Peripheral blood smear. 100× objective, oil immersion
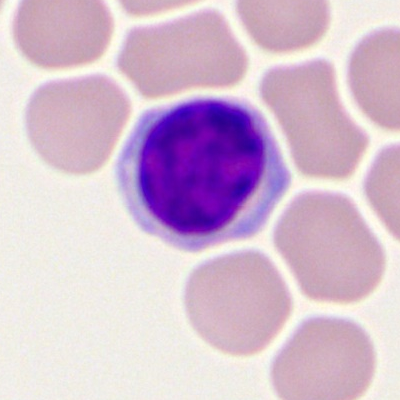 Typical lymphocyte.